250×250; bone marrow smear — 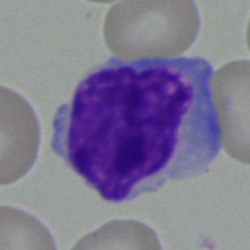Specimen: bone marrow smear.
Cell: lymphocyte.
Lineage: lymphoid.